100× oil immersion, 14.14 px/µm; peripheral blood film:
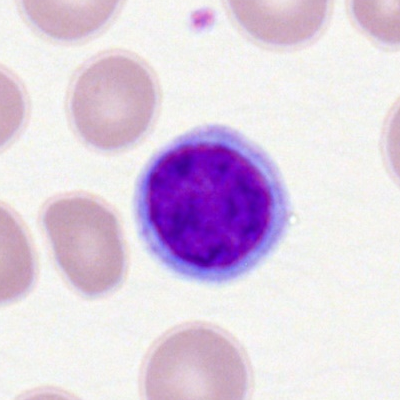{"cell_type": "typical lymphocyte"}